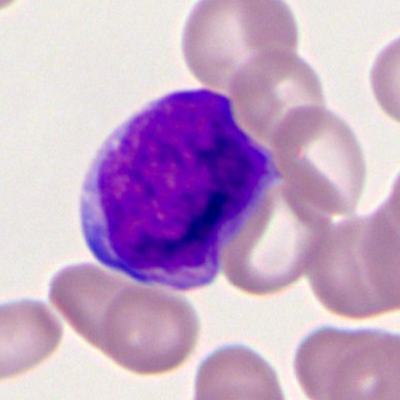Morphology consistent with a myeloblast.